Bone marrow aspirate smear — 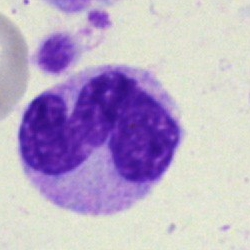 Showing a monocyte.